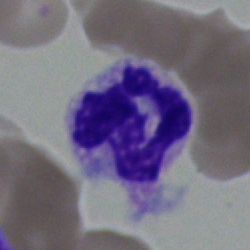The cell is neutrophil (segmented).